Bone marrow smear · single-cell crop — 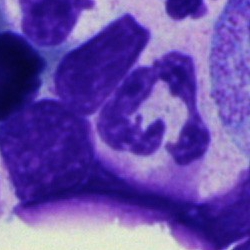 Classification = segmented neutrophil.